Bone marrow aspirate smear: 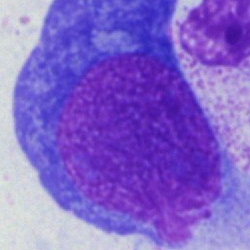

A pronormoblast.